Image size 250×250; bone marrow aspirate smear:
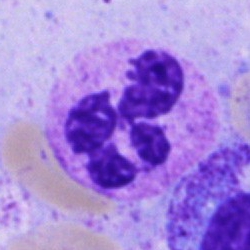

{"cell_type": "neutrophil (segmented)", "lineage": "myeloid"}